Bone marrow aspirate smear: 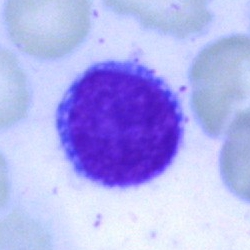
Showing a lymphocyte.